Peripheral blood smear:
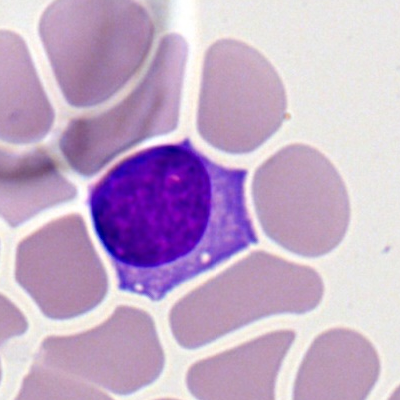 Q: Identify the cell.
A: Lymphocyte.